Peripheral blood smear: 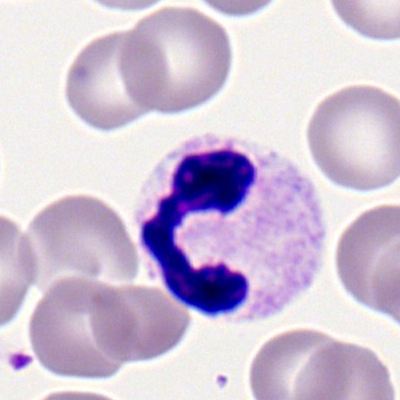
Impression → neutrophil (segmented).